Peripheral blood smear: 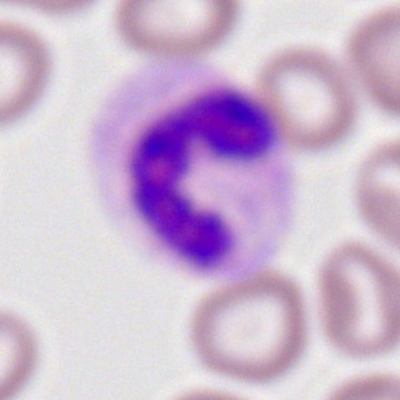
Specimen: peripheral blood film.
Classification: band-form neutrophil.
Lineage: myeloid.